Bone marrow smear:
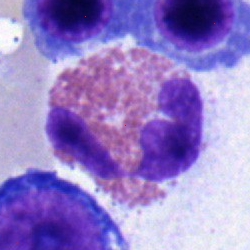

Eosinophil.